400×400 px; peripheral blood film: 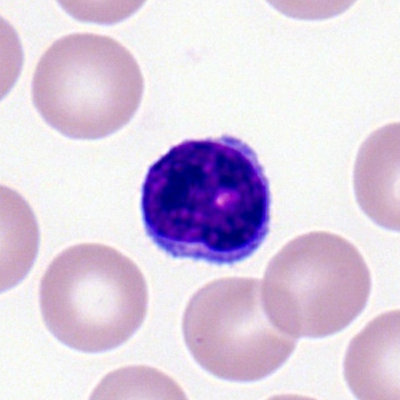
Q: Identify the cell.
A: A typical lymphocyte.